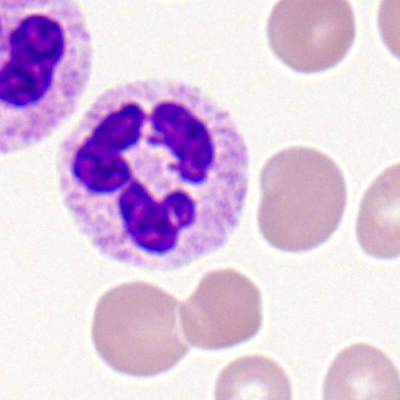The cell shown is a polymorphonuclear neutrophil.